Bone marrow smear
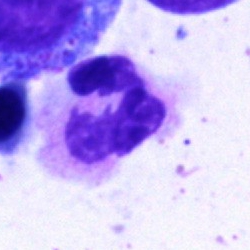Morphological class — polymorphonuclear neutrophil.